Field centered on one cell · peripheral blood smear — 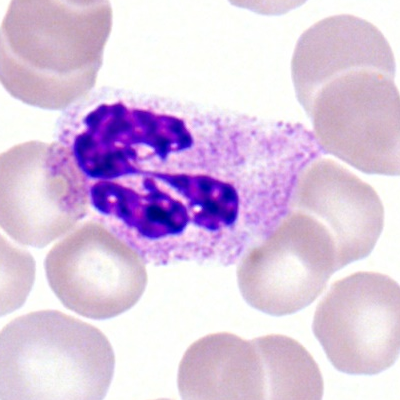

A polymorphonuclear neutrophil.